Bone marrow smear.
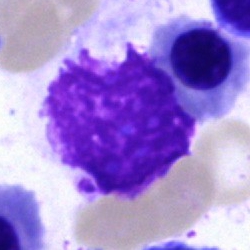The cell is progranulocyte.